Bone marrow aspirate smear
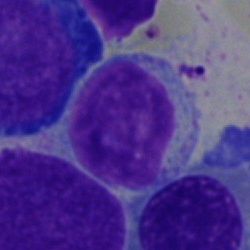

{"cell_type": "lymphocyte"}